Peripheral blood smear.
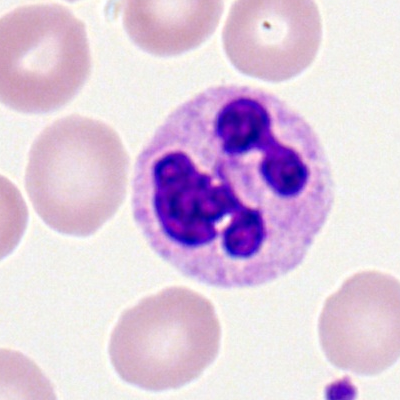
Cell at the center identified as a polymorphonuclear neutrophil.